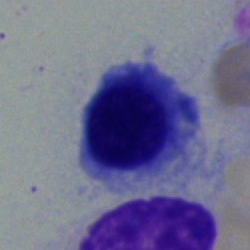 Morphology → nucleated red blood cell.